Cropped around one cell · bone marrow smear: 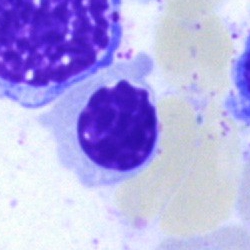

Q: What cell is this?
A: This is a nucleated red cell.